Peripheral blood smear · cell of interest centered in the field · Romanowsky stain.
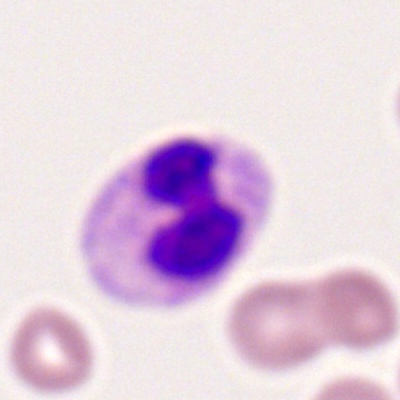

Morphology consistent with a segmented neutrophil.